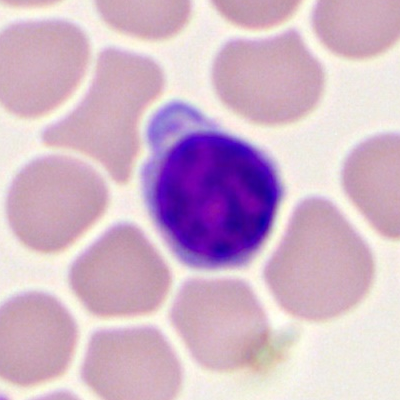Specimen: peripheral blood film.
Morphological class: typical lymphocyte.